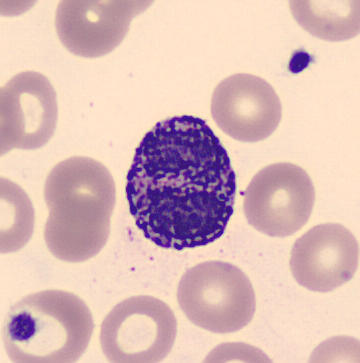
Impression — basophilic granulocyte.